Bone marrow aspirate smear
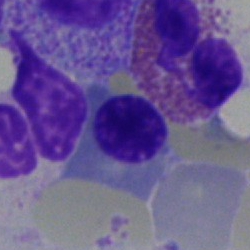 Q: Identify the cell.
A: Nucleated red cell.